Bone marrow smear:
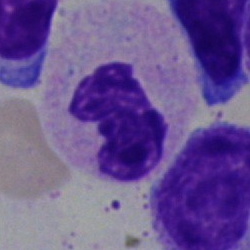 Stab cell.